Peripheral blood film. Cropped around one cell
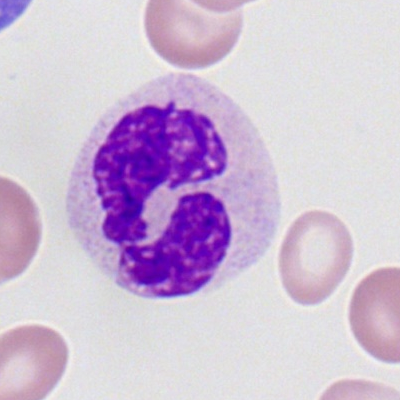
The cell shown is a polymorphonuclear neutrophil.